Peripheral blood smear · CellaVision DM96 digital cell image:
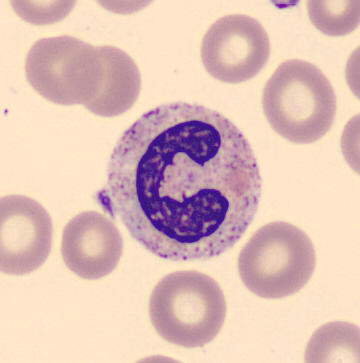Cell type — band-form neutrophil.